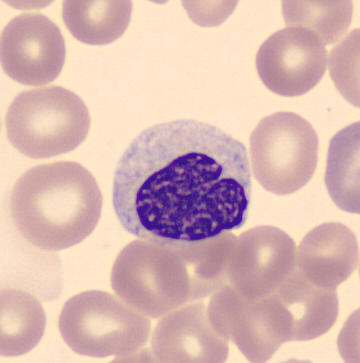
Peripheral blood smear.

The cell shown is a metamyelocyte.